40× oil immersion. Bone marrow aspirate smear. Pappenheim-stained: 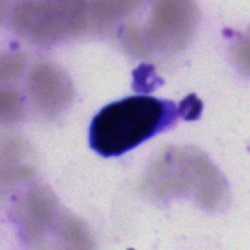

Artefact.